Bone marrow aspirate smear: 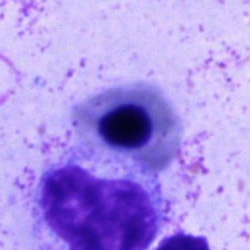Erythroblast.